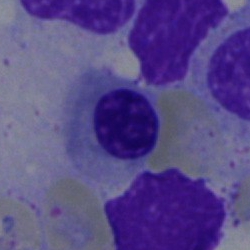
Q: What is shown here?
A: A nucleated red cell.